Bone marrow aspirate smear: 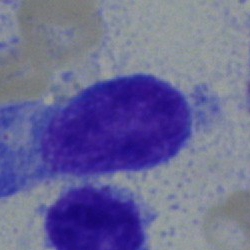

A lymphocyte.